Cropped around one cell; bone marrow smear; 250×250 — 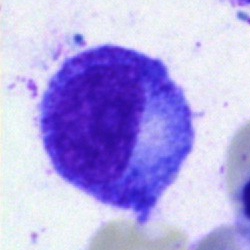

Showing a promyelocyte.